Romanowsky-stained. Peripheral blood smear — 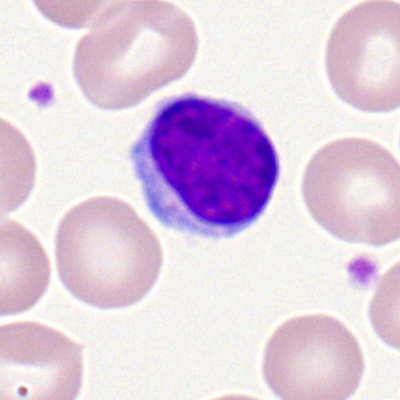

Cell at the center identified as a lymphocyte.